Peripheral blood film · 400×400 px · Romanowsky-type stain — 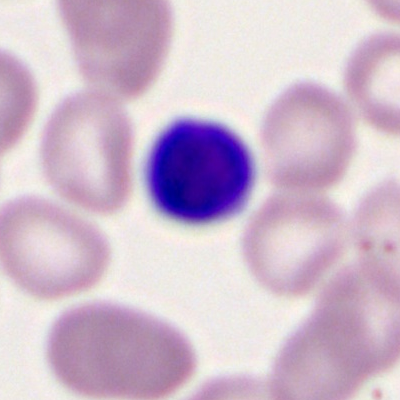 The cell type is lymphocyte.